Bone marrow smear
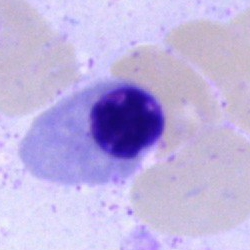 A nucleated red blood cell.